Brightfield microscopy, 40× oil immersion. Bone marrow smear.
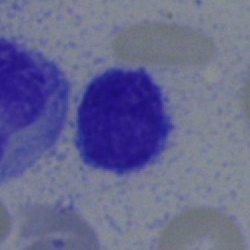 Cell type — lymphocyte.